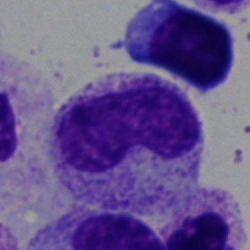

The morphological class is metamyelocyte.